Bone marrow smear.
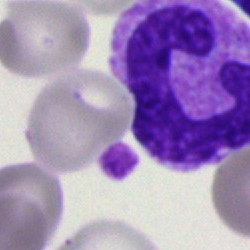

Neutrophil (segmented).